Peripheral blood film
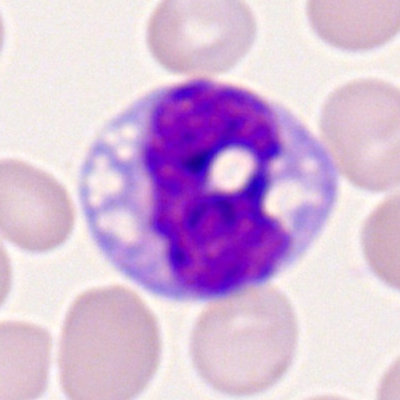The cell shown is a monocyte.